Bone marrow smear — 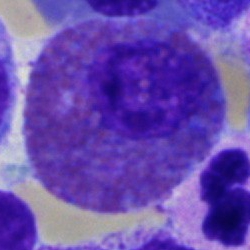Cell — eosinophilic granulocyte.